Peripheral blood film:
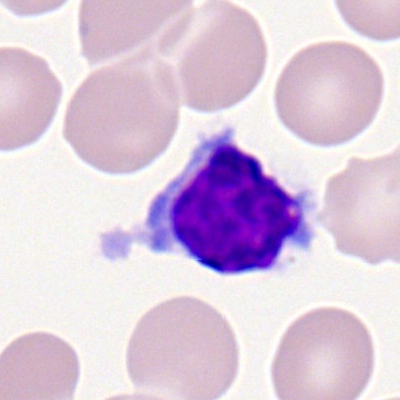This is a lymphocyte.